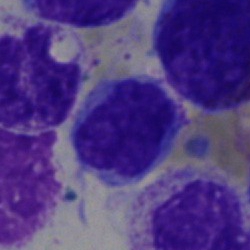 Classification: blast cell.